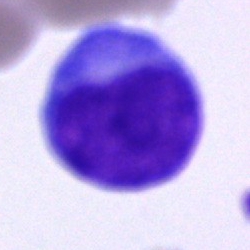 Cell type = blast.